Bone marrow aspirate smear: 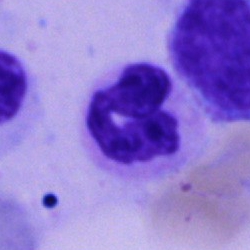 Cell at the center identified as a polymorphonuclear neutrophil.